Bone marrow smear — 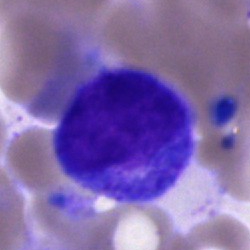 A promyelocyte.